Bone marrow smear; May-Grünwald-Giemsa/Pappenheim stain: 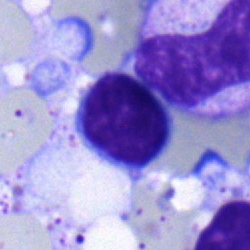
Classification: lymphocyte.